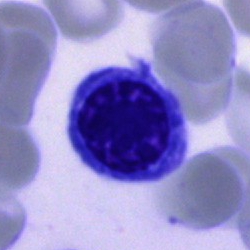
Cell type — normoblast.